Bone marrow aspirate smear
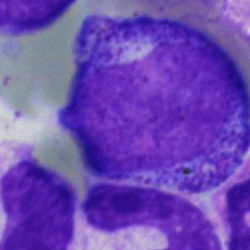This is a progranulocyte.